Peripheral blood film:
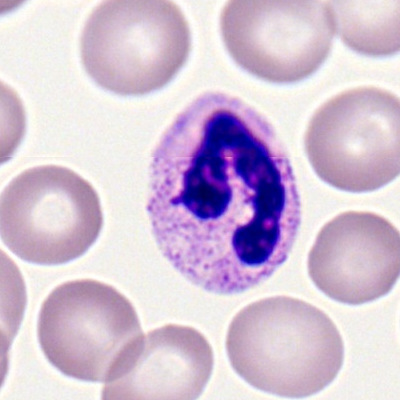
Cell at the center identified as a neutrophil (segmented).